Bone marrow aspirate smear · cropped around one cell · 250×250 — 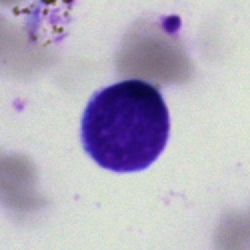Morphological class = lymphocyte.